Bone marrow aspirate smear:
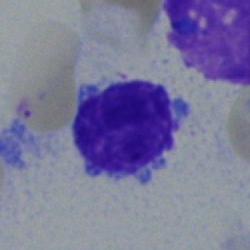 Cell at the center identified as a lymphocyte.